Bone marrow smear. Brightfield, 40× oil-immersion objective
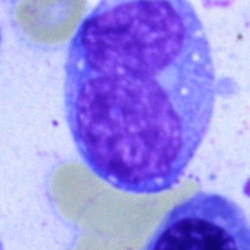

Morphology — monocyte.